Bone marrow smear; cell of interest centered in the field; May-Grünwald-Giemsa stain:
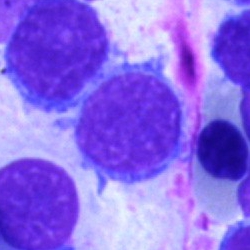Morphology → lymphocyte.